Single-cell crop. Bone marrow aspirate smear: 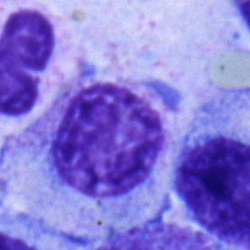Q: Identify the cell.
A: Myelocyte.